Bone marrow aspirate smear · cell of interest centered in the field
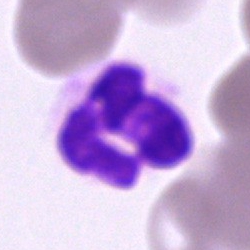 A segmented neutrophil.